Single-cell crop; bone marrow smear; 40× objective, oil immersion — 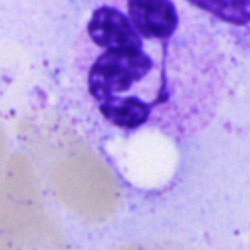

Q: Which cell type is shown here?
A: It is a neutrophil (segmented).